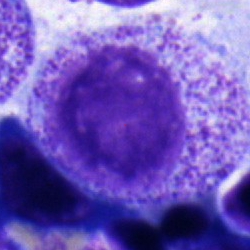
Cell = myelocyte.